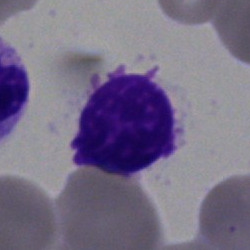The classification is artefact.